Bone marrow aspirate smear:
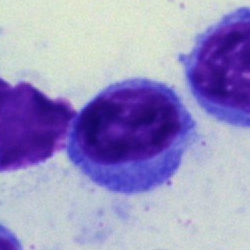 Q: Identify the cell.
A: A lymphocyte.